Image size 250×250; MGG-stained; bone marrow aspirate smear:
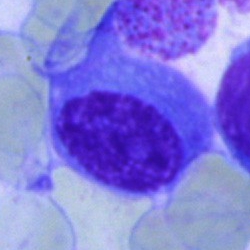Q: What is shown here?
A: It is a plasmacyte.